Bone marrow smear · 250 by 250 pixels · brightfield, 40× oil-immersion objective:
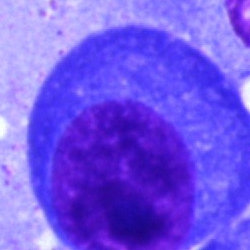 This is a plasmacyte.